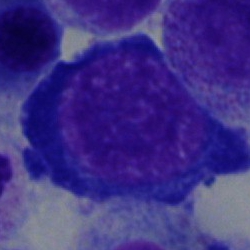

Morphological class = nucleated red cell.